Bone marrow smear.
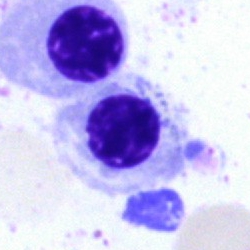

Cell type: erythroblast.